Cell of interest centered in the field; bone marrow smear.
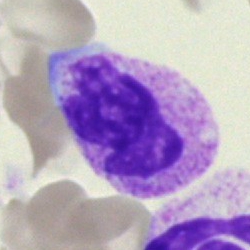 The morphological class is segmented neutrophil.